May-Grünwald-Giemsa stain · bone marrow smear: 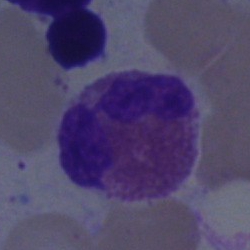

Impression → eosinophil.